Bone marrow smear — 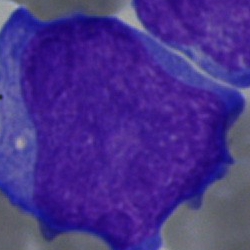 A blast cell.